Bone marrow aspirate smear:
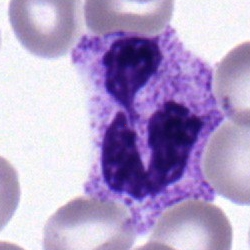
Morphology — neutrophil (segmented).